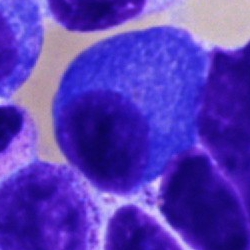

The morphological class is plasmacyte.